Peripheral blood film; 360×363 px:
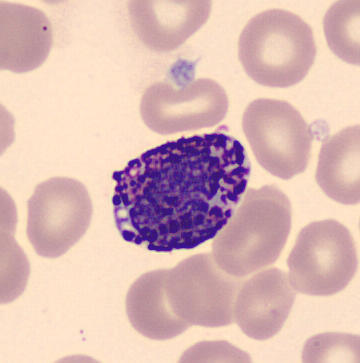 Basophilic granulocyte.